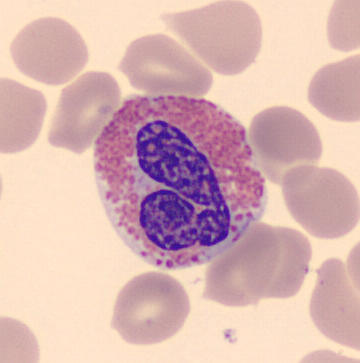 {"cell_type": "eosinophilic granulocyte", "lineage": "myeloid"}